250 by 250 pixels · bone marrow aspirate smear.
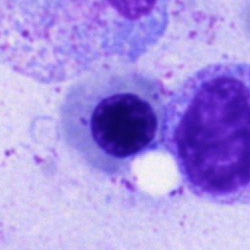 Q: What is shown here?
A: A normoblast.